Bone marrow aspirate smear. Field centered on one cell — 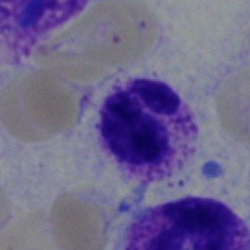
Q: Which cell type is shown here?
A: A segmented neutrophil.